Bone marrow smear
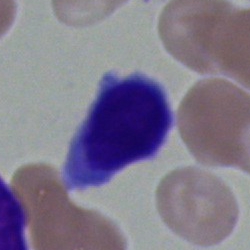
Q: What is the morphological classification of this cell?
A: It is a lymphocyte.